40× oil immersion. Bone marrow smear:
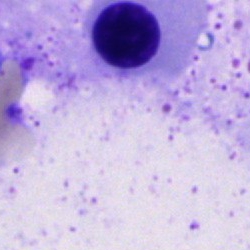 Morphology consistent with a nucleated red cell.